Bone marrow smear.
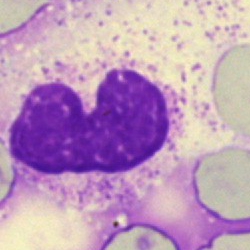 Q: What is shown here?
A: This is an artifact.